Bone marrow aspirate smear: 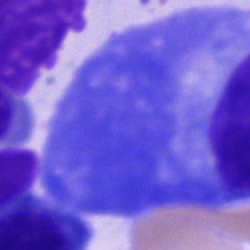

The cell is plasma cell.